Field centered on one cell; bone marrow aspirate smear; May-Grünwald-Giemsa stain:
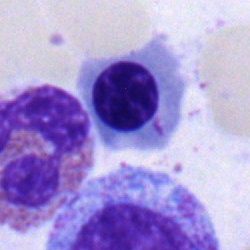
This is an erythroblast.